Bone marrow smear:
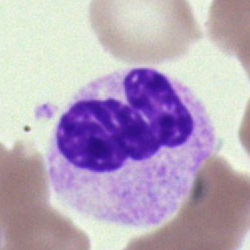Impression → segmented neutrophil.